Brightfield, 40× oil-immersion objective. Bone marrow aspirate smear. 250×250 — 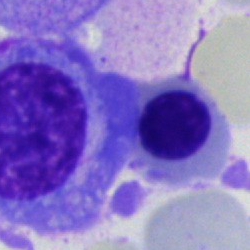
Morphology consistent with a nucleated red cell.